250 by 250 pixels; bone marrow aspirate smear: 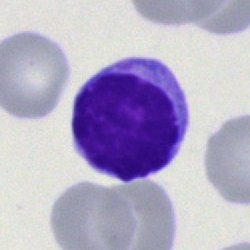

Cell at the center identified as a lymphocyte.